Bone marrow smear:
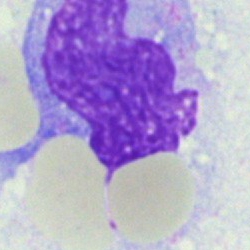
Cell type: artefact.